Bone marrow smear
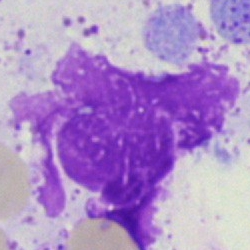 Showing an artifact.